Bone marrow aspirate smear:
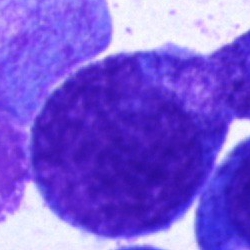

Impression — promyelocyte.